40× oil immersion · bone marrow aspirate smear · cropped around one cell
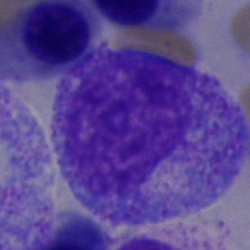
The cell type is progranulocyte.